Romanowsky-stained; peripheral blood film; 400 by 400 pixels
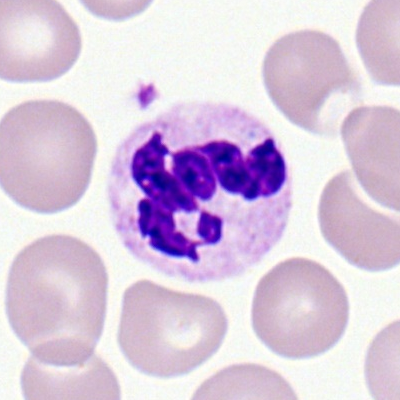

Cell = neutrophil (segmented).